Peripheral blood smear
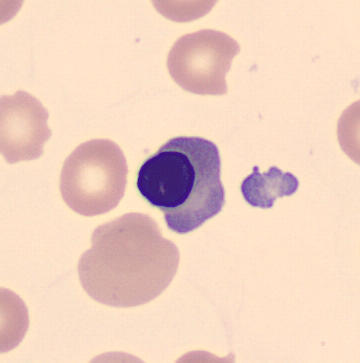
Q: Which cell type is shown here?
A: Erythroblast.